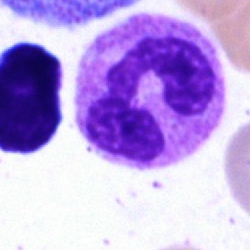 Morphology — segmented neutrophil.